Bone marrow aspirate smear:
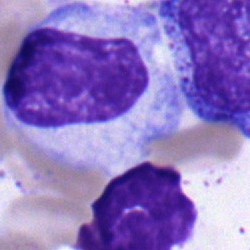 The cell is myelocyte.